Bone marrow smear; cell of interest centered in the field.
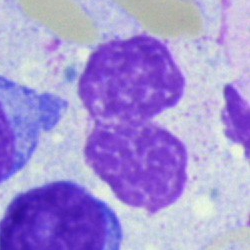Q: What is shown here?
A: An artifact.